Bone marrow smear:
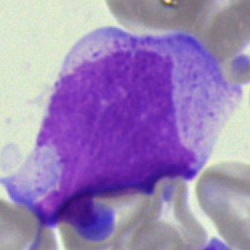

The classification is blast.